Bone marrow smear.
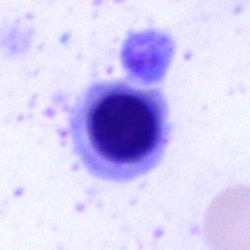 The cell shown is an erythroblast.